Bone marrow smear — 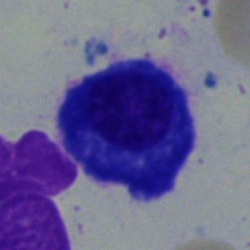 Specimen: bone marrow smear.
Cell: plasmacyte.